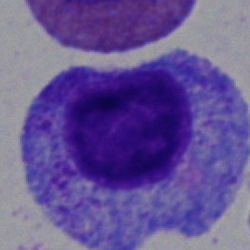 Impression — promyelocyte.